Brightfield, 100× oil-immersion objective · peripheral blood film: 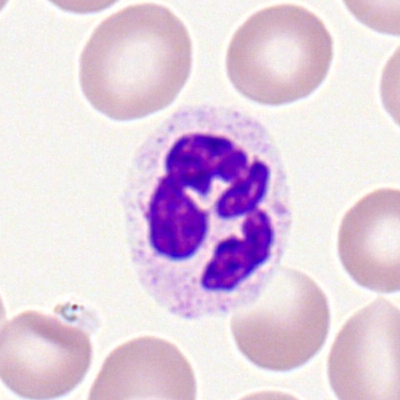The classification is polymorphonuclear neutrophil.